Bone marrow smear · 250×250 px — 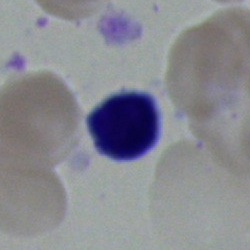Lymphocyte.